Bone marrow aspirate smear · single-cell crop · May-Grünwald-Giemsa/Pappenheim stain: 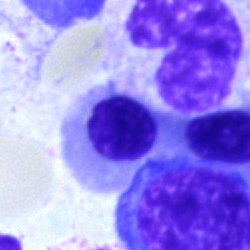

Impression → normoblast.